Bone marrow aspirate smear; 40× oil immersion
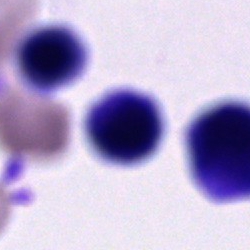 An unidentifiable cell.